Bone marrow smear:
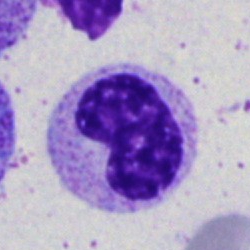

Impression → stab cell.